MGG-stained · single-cell crop · bone marrow aspirate smear:
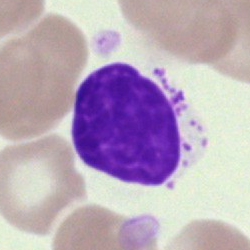
Q: What is shown here?
A: This is an artefact.